Bone marrow smear:
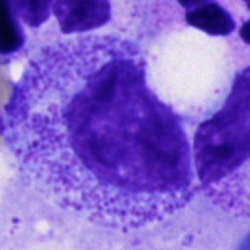

Progranulocyte.